Cell of interest centered in the field; May-Grünwald-Giemsa stain; bone marrow smear — 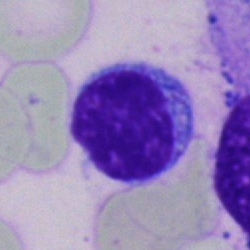
The cell is lymphocyte.